Brightfield microscopy, 40× oil immersion. Bone marrow smear.
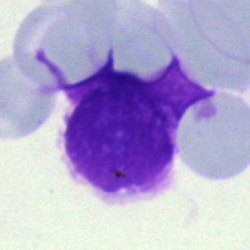

An artifact.